Bone marrow smear. 40× objective, oil immersion — 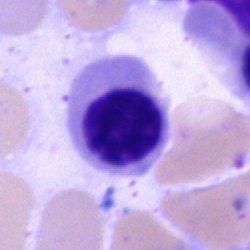 A nucleated red blood cell.